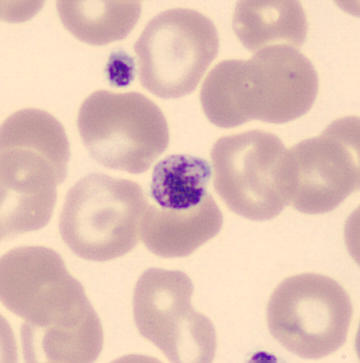Q: What is this?
A: A platelet.

Acquisition: Peripheral blood film.